Peripheral blood film — 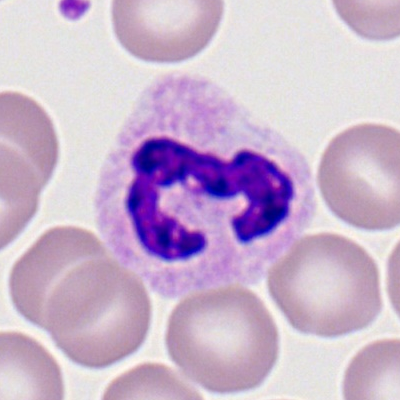 Impression — polymorphonuclear neutrophil.